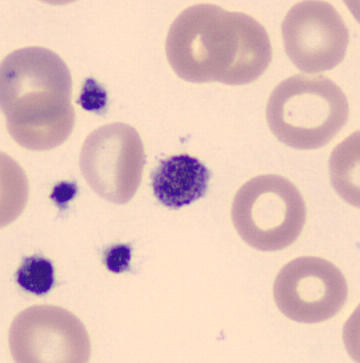Acquisition: Peripheral blood smear. This is a thrombocyte.